Bone marrow aspirate smear
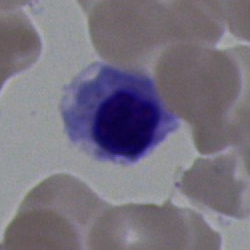 Classification = normoblast.